400×400 px · cell of interest centered in the field · peripheral blood smear
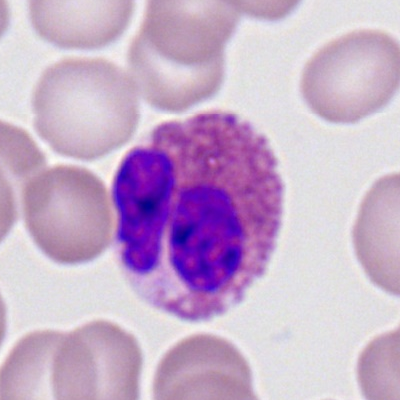Cell at the center identified as an eosinophilic granulocyte.